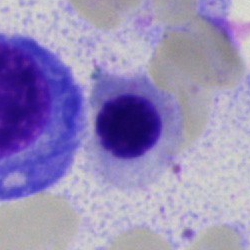

Showing an erythroblast.